Bone marrow aspirate smear.
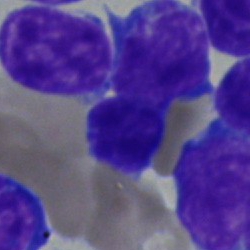Cell at the center identified as a lymphocyte.